Bone marrow smear · Pappenheim-stained
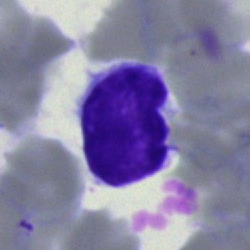 A lymphocyte.